Bone marrow smear: 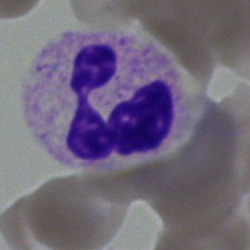Q: Which cell type is shown here?
A: A polymorphonuclear neutrophil.